Brightfield, 40× oil-immersion objective · Pappenheim-stained · bone marrow smear: 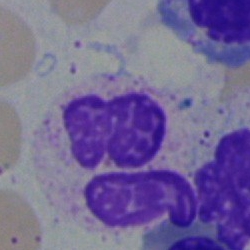

The cell shown is a segmented neutrophil.